Peripheral blood film:
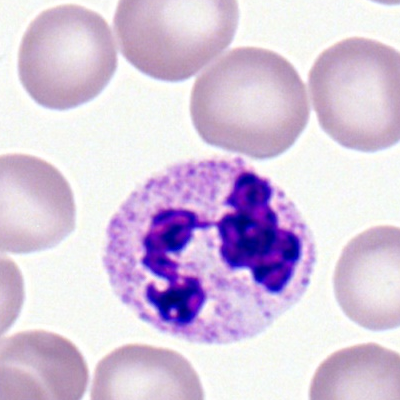 Q: What cell is this?
A: A segmented neutrophil.